Peripheral blood smear. Automated cell imaging (CellaVision DM96). 360×363 — 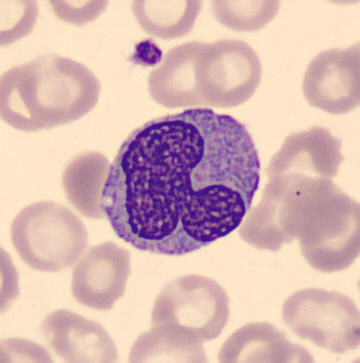
Classification: monocyte.